Bone marrow smear; May-Grünwald-Giemsa/Pappenheim stain
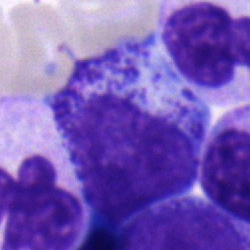

Cell at the center identified as a progranulocyte.